Bone marrow aspirate smear — 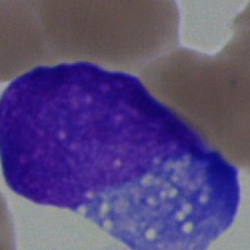

Cell — blast.